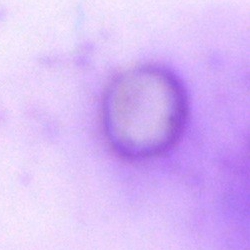 Morphology — artifact.